Cell of interest centered in the field. Bone marrow aspirate smear.
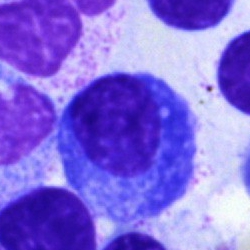Q: What type of cell is this?
A: Plasmacyte.